250×250 px. Brightfield, 40× oil-immersion objective. Bone marrow aspirate smear.
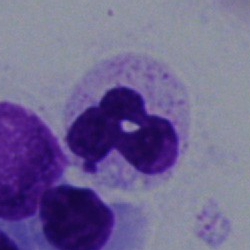 Morphological class: segmented neutrophil.